Bone marrow smear — 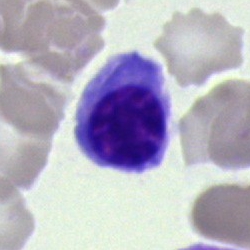

An erythroblast.